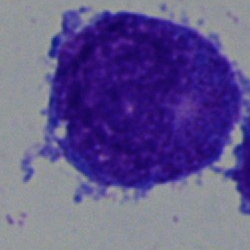

Bone marrow aspirate smear, cell at the center — promyelocyte.